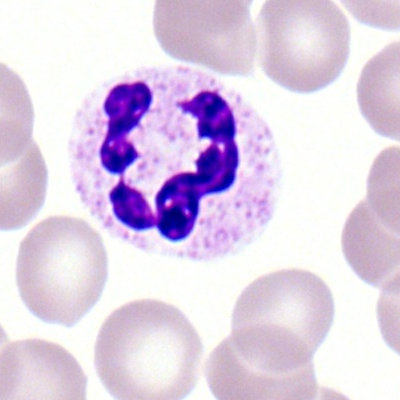

Cell = polymorphonuclear neutrophil.